Bone marrow smear · 40× objective, oil immersion.
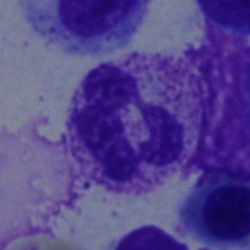

Q: What is shown here?
A: It is a neutrophil (segmented).